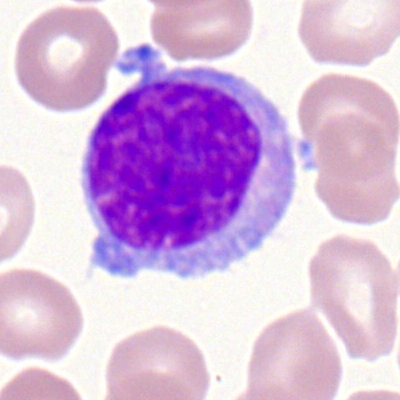 Peripheral blood smear showing a myeloid blast.